Bone marrow smear.
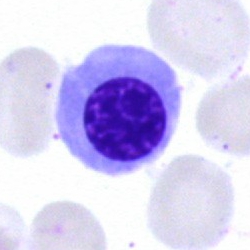 Impression → nucleated red cell.